Bone marrow aspirate smear; 40× oil immersion:
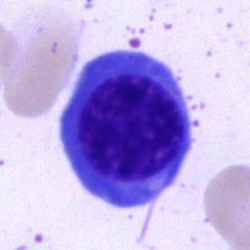 Showing a normoblast.